Brightfield, 40× oil-immersion objective; bone marrow smear.
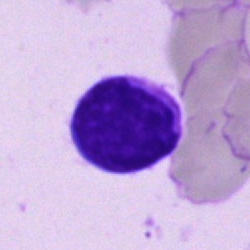Morphological class — lymphocyte.